250 by 250 pixels; bone marrow aspirate smear.
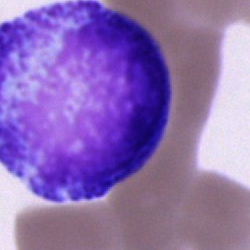
The cell is promyelocyte.